Bone marrow smear. Cell of interest centered in the field. May-Grünwald-Giemsa stain — 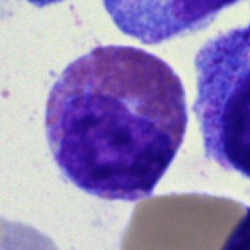
Classification — eosinophil.